Bone marrow smear — 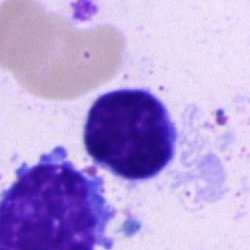Specimen: bone marrow aspirate smear.
Classification: lymphocyte.